Bone marrow smear · 250×250
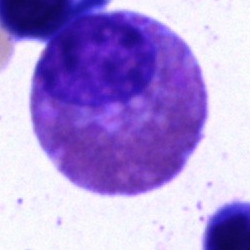 Q: Identify the cell.
A: Eosinophilic granulocyte.